250 by 250 pixels. Bone marrow smear. Cell of interest centered in the field.
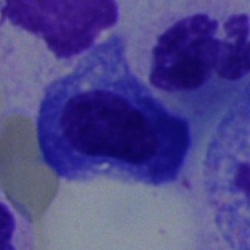

Classification: artifact.